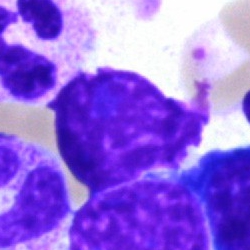 Artifact.